MGG-stained; bone marrow aspirate smear:
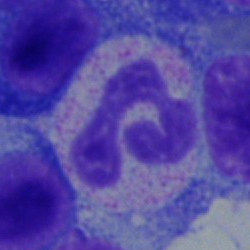

Showing a segmented neutrophil.